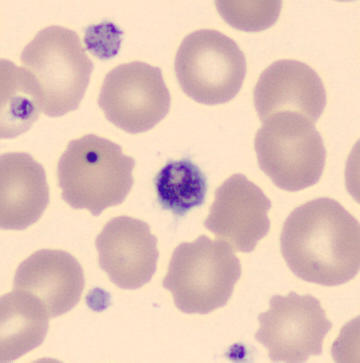

Showing a thrombocyte.